40× objective, oil immersion. Bone marrow smear — 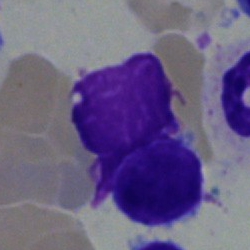
{"cell_type": "lymphocyte"}